Bone marrow aspirate smear: 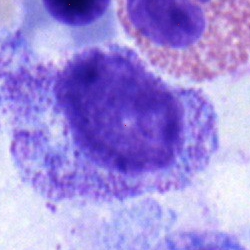

{"cell_type": "myelocyte", "lineage": "myeloid"}